Field centered on one cell · bone marrow aspirate smear · 250 by 250 pixels:
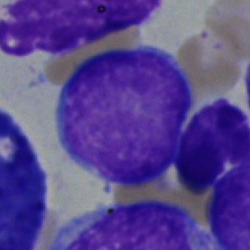
Specimen: bone marrow aspirate smear.
Morphological class: blast cell.